Peripheral blood smear: 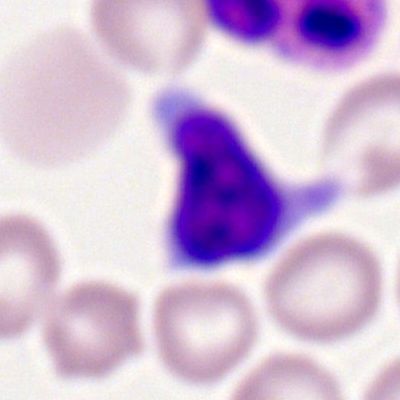
Impression — typical lymphocyte.